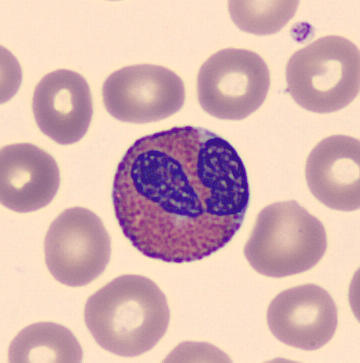

Peripheral blood smear showing an eosinophil.